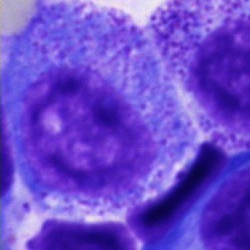

Q: What is shown here?
A: It is a segmented neutrophil.